Bone marrow aspirate smear; May-Grünwald-Giemsa/Pappenheim stain — 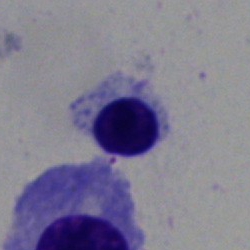
Cell: erythroblast.